Peripheral blood film · May Grünwald-Giemsa stain:
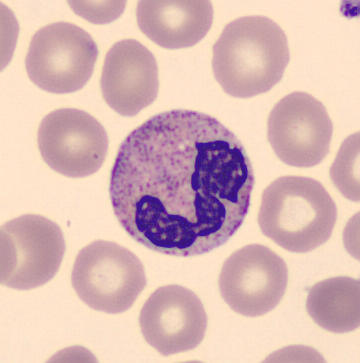 {"cell_type": "segmented neutrophil", "lineage": "myeloid"}